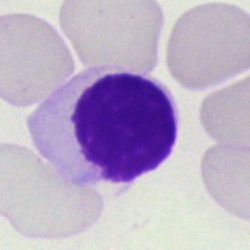
Cell at the center identified as an artefact.